Bone marrow aspirate smear — 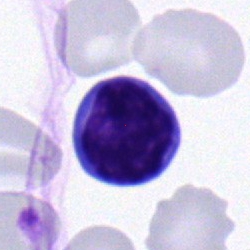

Showing a lymphocyte.